Peripheral blood smear:
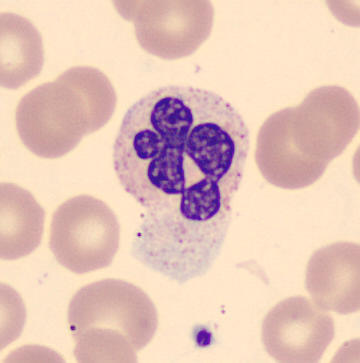
Cell: polymorphonuclear neutrophil.